Field centered on one cell; bone marrow smear; brightfield, 40× oil-immersion objective — 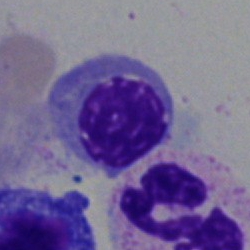
{"cell_type": "erythroblast", "lineage": "erythroid"}